Cropped around one cell · brightfield microscopy, 40× oil immersion · bone marrow aspirate smear: 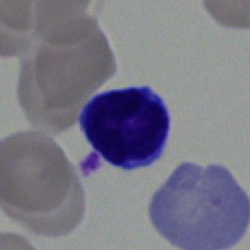

Q: What is shown here?
A: Lymphocyte.